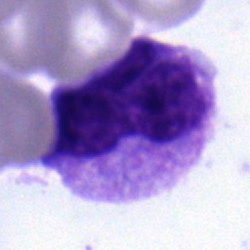 {"cell_type": "metamyelocyte", "lineage": "myeloid"}